Bone marrow smear: 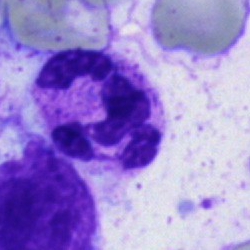

Morphology consistent with a neutrophil (segmented).